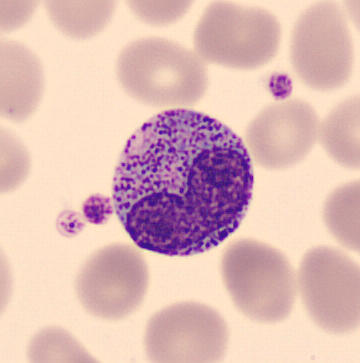

Specimen: peripheral blood smear.
Classification: metamyelocyte.
Lineage: myeloid.